Cropped around one cell; bone marrow smear; 250×250: 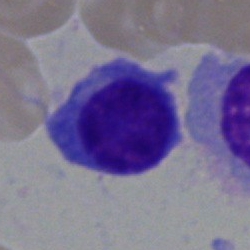

Cell at the center identified as a plasmacyte.